Bone marrow smear — 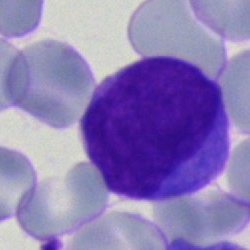
Morphology consistent with a blast cell.